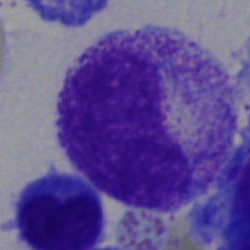 Showing a metamyelocyte.